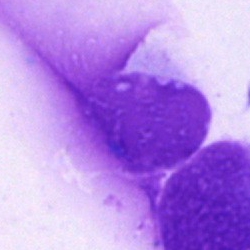

Q: What is shown here?
A: Artifact.